Bone marrow aspirate smear — 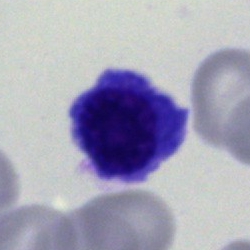
This is a nucleated red cell.